Bone marrow aspirate smear; cell of interest centered in the field — 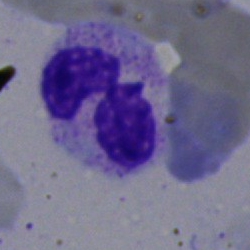 Morphology consistent with a neutrophil (segmented).